40× objective, oil immersion · bone marrow smear · single-cell crop
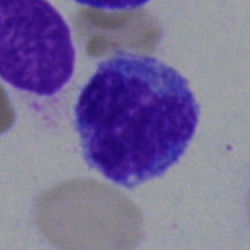 Q: What cell is this?
A: This is a monocyte.